Bone marrow smear. Brightfield microscopy, 40× oil immersion. Single-cell crop:
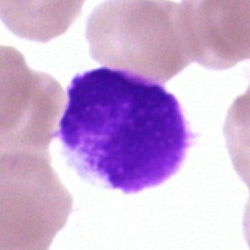
The cell shown is an artifact.